Bone marrow smear — 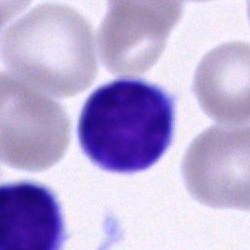Lymphocyte.